Bone marrow aspirate smear · 250 by 250 pixels
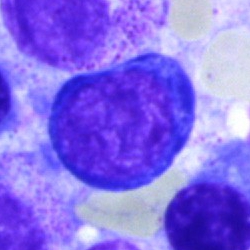
Classification = erythroblast.